Image size 250×250. Bone marrow smear. Brightfield, 40× oil-immersion objective.
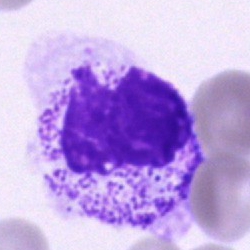This is a neutrophil (segmented).